Bone marrow aspirate smear:
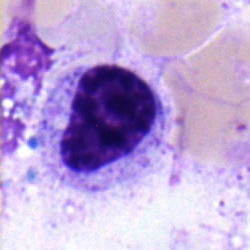
Q: Which cell type is shown here?
A: A myelocyte.